Peripheral blood smear — 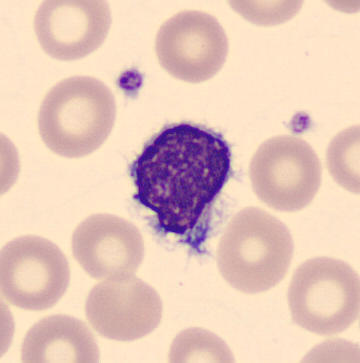This is a lymphocyte.